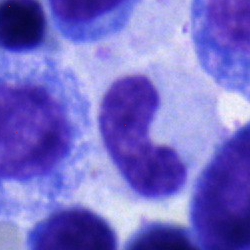
Q: What is the morphological classification of this cell?
A: It is a neutrophil (band).